Bone marrow smear · 40× oil immersion
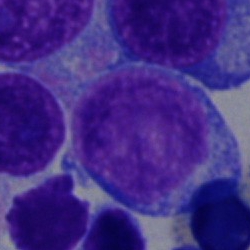 Impression → blast cell.